Bone marrow aspirate smear — 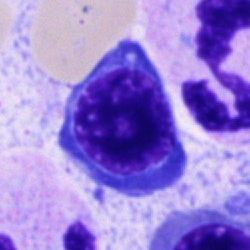The cell shown is an erythroblast.